Bone marrow smear: 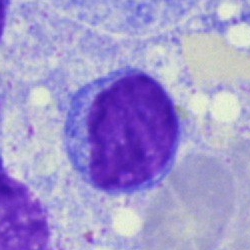

Impression → lymphocyte.